Bone marrow smear
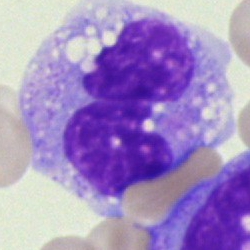 Showing a monocyte.